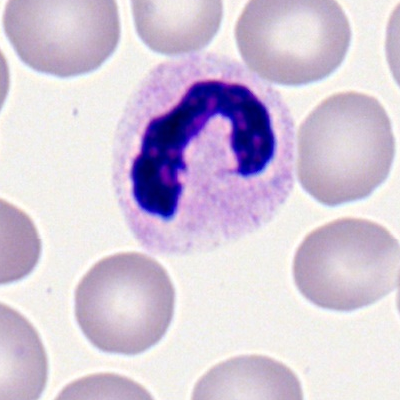Stab cell.